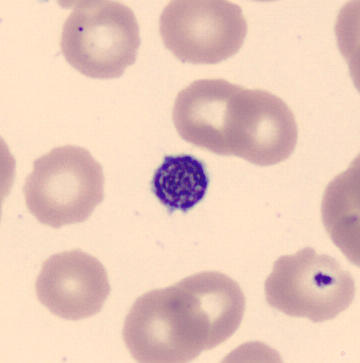Morphology — thrombocyte.
Acquisition: Peripheral blood smear · 360×363.